Bone marrow smear; 250 by 250 pixels: 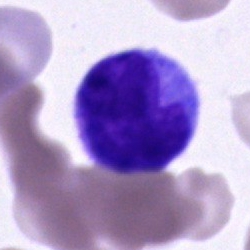

{"cell_type": "unidentifiable cell"}